Bone marrow aspirate smear · May-Grünwald-Giemsa stain · 250×250 px:
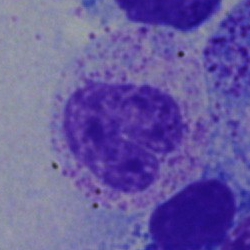Cell at the center identified as a band-form neutrophil.